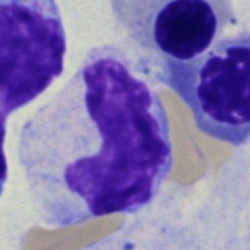Cell type = monocyte.